Bone marrow smear:
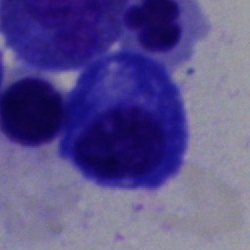

This is a plasmacyte.